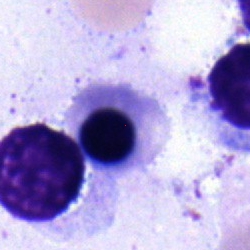Q: Which cell type is shown here?
A: Nucleated red cell.